Bone marrow aspirate smear.
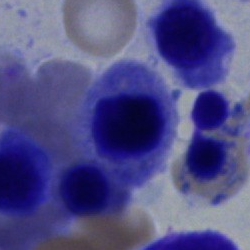
Morphology — normoblast.